Bone marrow smear:
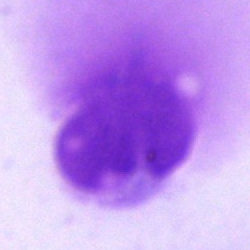 Q: What is shown here?
A: This is an artefact.